Bone marrow smear:
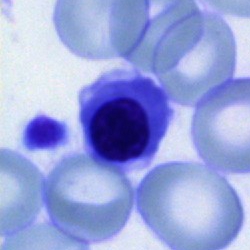Q: What cell is this?
A: It is an erythroblast.